250×250 · bone marrow smear · cell of interest centered in the field — 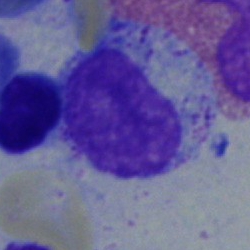 A myelocyte.